Cropped around one cell. Bone marrow smear. 250×250.
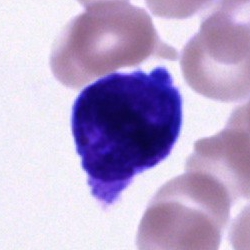

Morphology → unidentifiable cell.